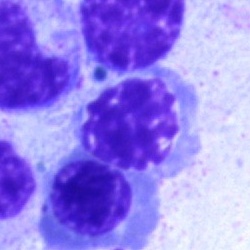

Cell at the center identified as an erythroblast.